Bone marrow aspirate smear
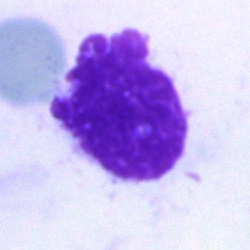

Classification: artefact.